Peripheral blood smear · image size 400×400: 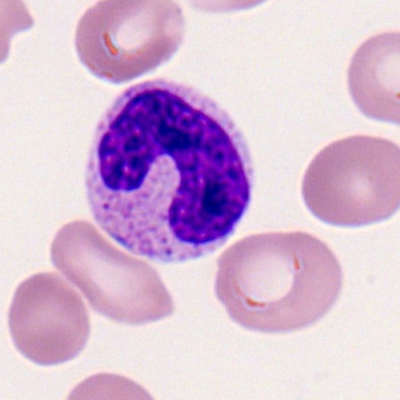

Q: Identify the cell.
A: Band-form neutrophil.